Bone marrow aspirate smear. MGG-stained: 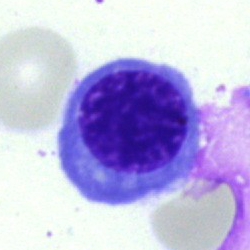Q: What cell is this?
A: It is a normoblast.